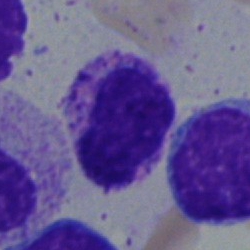 Specimen: bone marrow aspirate smear.
Cell type: basophil.
Lineage: myeloid.